Image size 250×250. Bone marrow aspirate smear. Brightfield microscopy, 40× oil immersion — 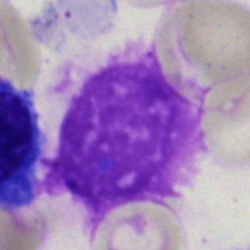 An artefact.